40× objective, oil immersion. Bone marrow aspirate smear. 250×250 px: 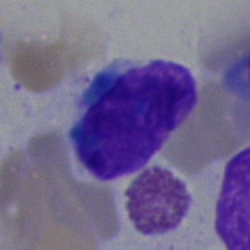

The cell shown is a lymphocyte.